40× oil immersion. Bone marrow aspirate smear.
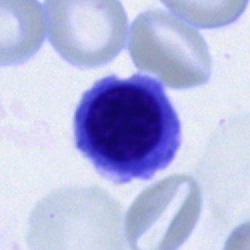

The cell type is nucleated red blood cell.